Bone marrow aspirate smear. 250×250. 40× oil immersion: 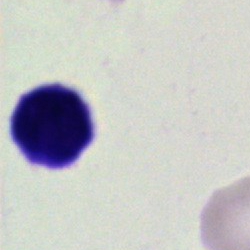

Specimen: bone marrow smear.
Cell: artefact.